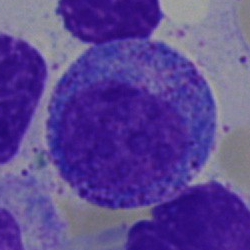
Bone marrow smear showing a promyelocyte.